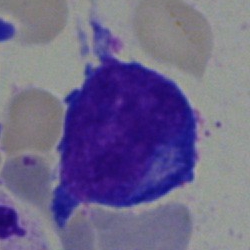A pronormoblast.